Cell of interest centered in the field. Brightfield, 40× oil-immersion objective. Bone marrow smear — 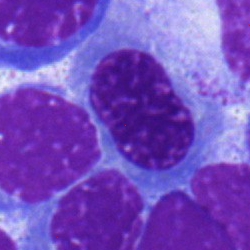

Morphology → erythroblast.